250×250; bone marrow aspirate smear; single-cell crop: 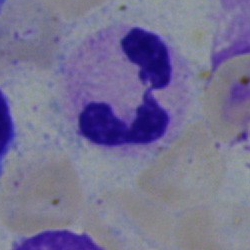
Specimen: bone marrow smear.
Cell type: segmented neutrophil.